May-Grünwald-Giemsa stain; brightfield, 40× oil-immersion objective; bone marrow smear:
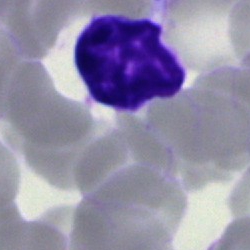Specimen: bone marrow aspirate smear.
Classification: lymphocyte.